Single-cell crop · bone marrow aspirate smear:
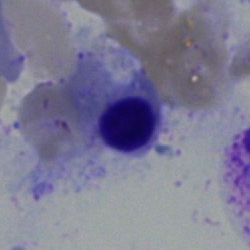The classification is erythroblast.